Bone marrow smear: 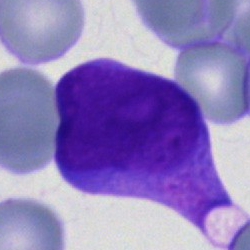 Morphology consistent with a blast cell.